Cell of interest centered in the field; bone marrow smear:
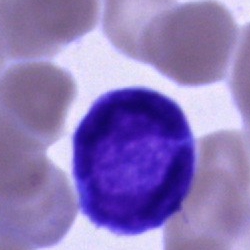Morphology — blast.